Bone marrow smear:
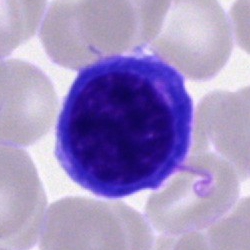

Morphological class — normoblast.